Bone marrow aspirate smear — 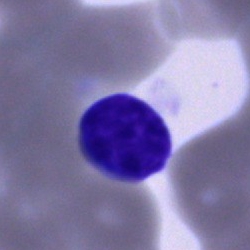

The cell shown is a lymphocyte.